Bone marrow smear — 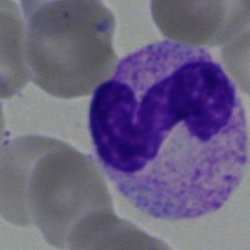

Morphological class — neutrophil (band).